Bone marrow smear.
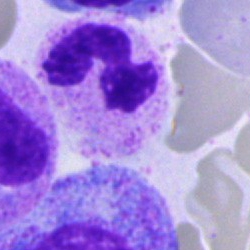 Impression — neutrophil (segmented).